Bone marrow aspirate smear.
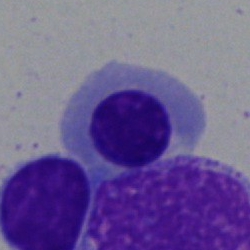
{"cell_type": "nucleated red blood cell", "lineage": "erythroid"}